Bone marrow smear.
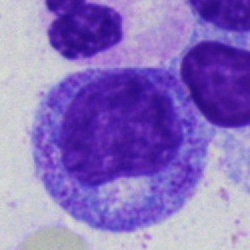

This is a promyelocyte.